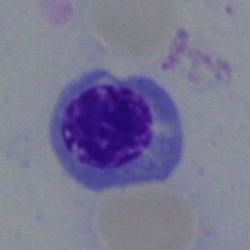 A normoblast on a bone marrow smear.